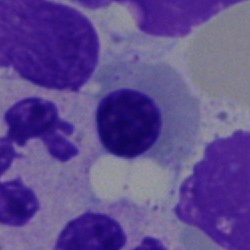

Single-cell crop from a bone marrow smear: normoblast.